400 by 400 pixels. Peripheral blood film:
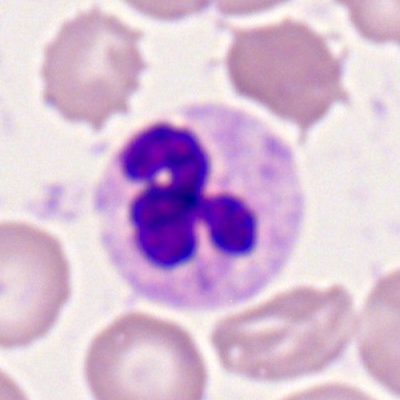

Neutrophil (segmented).